Cell of interest centered in the field · 360×363 · peripheral blood film: 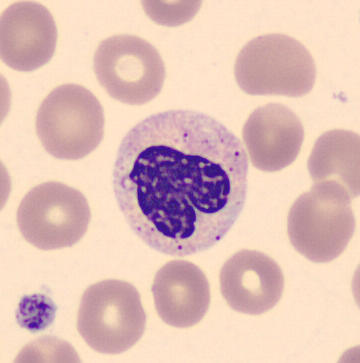
Specimen: peripheral blood film.
Morphological class: segmented neutrophil.
Lineage: myeloid.